Brightfield microscopy, 40× oil immersion. Bone marrow smear: 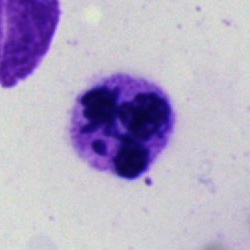Classification = polymorphonuclear neutrophil.